Peripheral blood smear
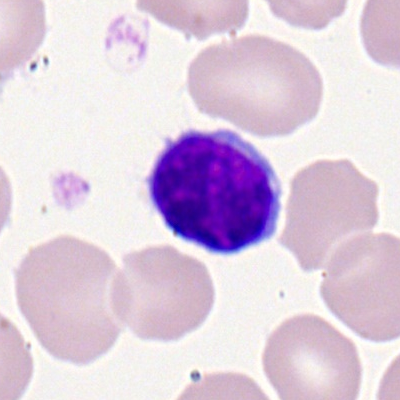The cell shown is a lymphocyte.